Bone marrow smear — 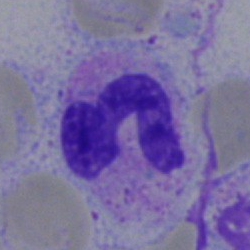 {"cell_type": "segmented neutrophil"}